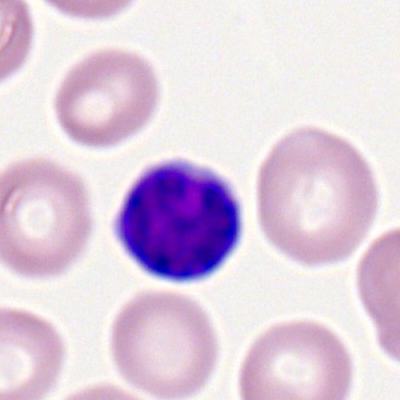
The morphological class is typical lymphocyte.